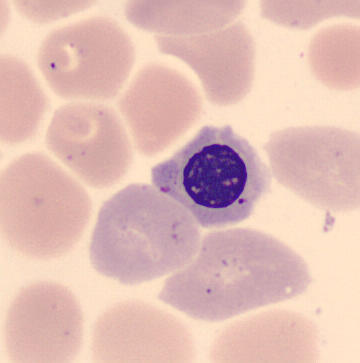 The classification is erythroblast.